Bone marrow smear — 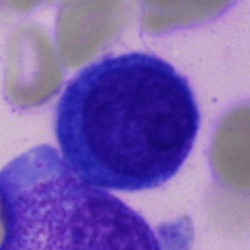 The morphological class is blast cell.